Bone marrow smear. Pappenheim-stained
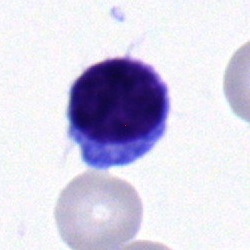

Cell: lymphocyte.